Bone marrow smear.
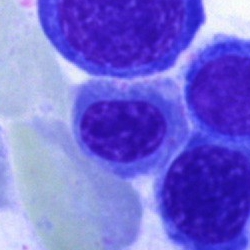

Morphological class = erythroblast.